250 by 250 pixels · bone marrow smear.
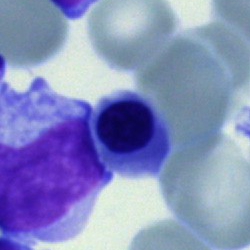

Cell type: normoblast.